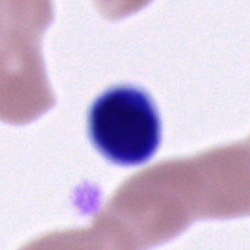 Specimen: bone marrow smear.
Cell type: unidentifiable cell.